Brightfield microscopy, 40× oil immersion. Single-cell crop. Bone marrow smear:
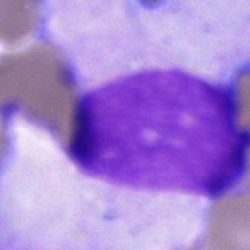Morphology → artifact.